Brightfield microscopy, 40× oil immersion · May-Grünwald-Giemsa stain · bone marrow aspirate smear:
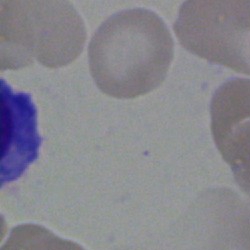{"cell_type": "artefact"}